Bone marrow smear: 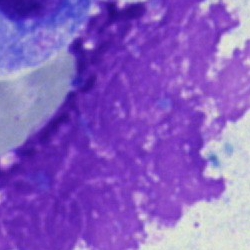
An artifact.